Bone marrow aspirate smear. Field centered on one cell
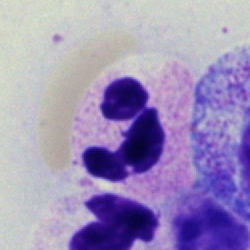 The cell shown is a polymorphonuclear neutrophil.